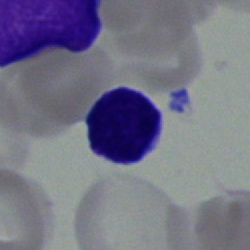Single-cell crop from a bone marrow smear: lymphocyte.